Bone marrow aspirate smear; single-cell crop: 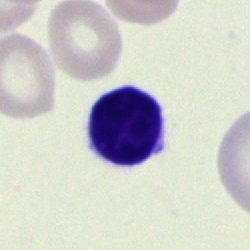 A lymphocyte.